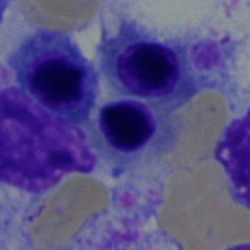
Specimen: bone marrow aspirate smear.
Morphological class: erythroblast.
Lineage: erythroid.